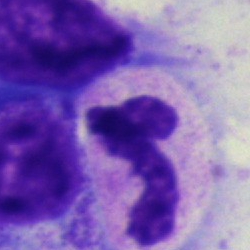

Specimen: bone marrow aspirate smear.
Classification: polymorphonuclear neutrophil.